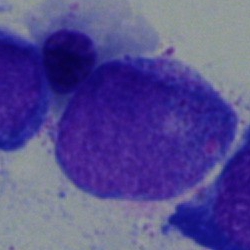
Showing a blast.